Bone marrow smear · brightfield microscopy, 40× oil immersion
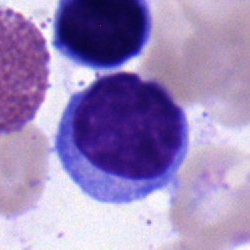
Impression — lymphocyte.